Bone marrow aspirate smear
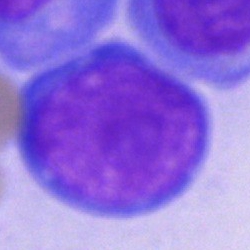

Showing a blast cell.